MGG-stained. Bone marrow smear.
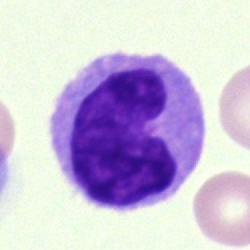 Cell type = monocyte.